Bone marrow aspirate smear · brightfield, 40× oil-immersion objective — 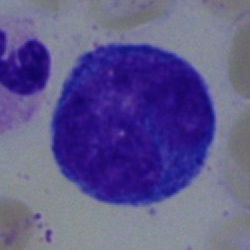

Promyelocyte.